Bone marrow aspirate smear · 250×250
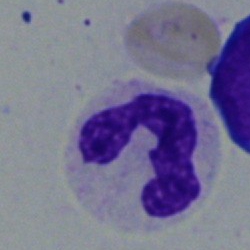

Q: What is the morphological classification of this cell?
A: It is a polymorphonuclear neutrophil.